Bone marrow aspirate smear: 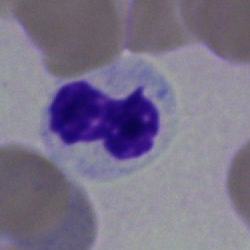

The cell type is neutrophil (segmented).